Single-cell crop; bone marrow aspirate smear
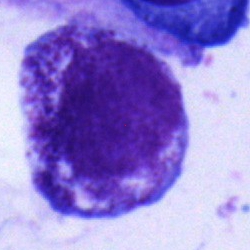

The cell shown is a myelocyte.